Bone marrow aspirate smear: 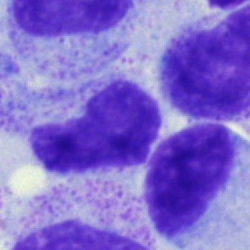
Specimen: bone marrow smear.
Cell type: metamyelocyte.